Bone marrow smear:
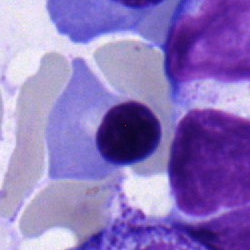 Cell at the center identified as a normoblast.